Bone marrow aspirate smear: 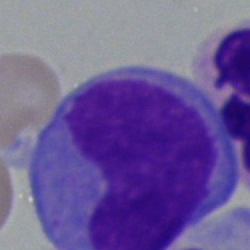Morphological class = monocyte.